Bone marrow smear.
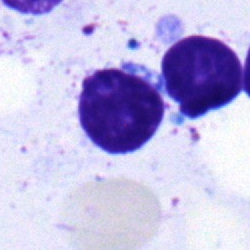

Q: Which cell type is shown here?
A: Lymphocyte.